Bone marrow aspirate smear:
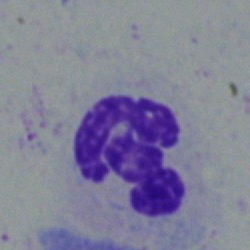

Specimen: bone marrow aspirate smear.
Cell type: neutrophil (segmented).
Lineage: myeloid.